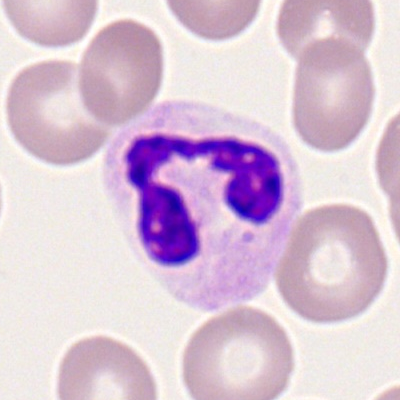
Peripheral blood smear showing a polymorphonuclear neutrophil.